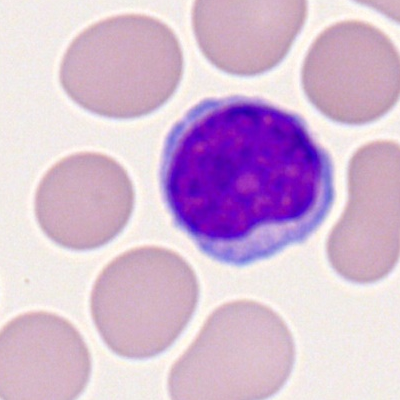
Q: Identify the cell.
A: This is a lymphocyte.